Bone marrow smear.
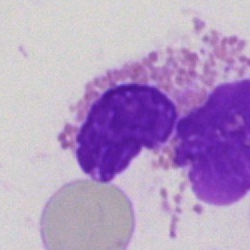 Classification = eosinophilic granulocyte.